May-Grünwald-Giemsa/Pappenheim stain · 250 by 250 pixels · bone marrow smear
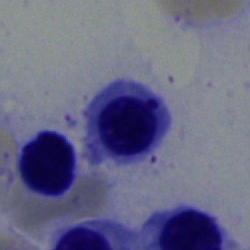Morphological class = nucleated red cell.